250 by 250 pixels; bone marrow aspirate smear; MGG-stained: 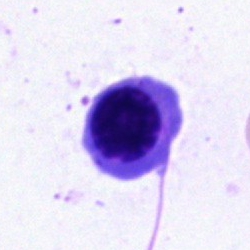
The morphological class is erythroblast.